Bone marrow smear:
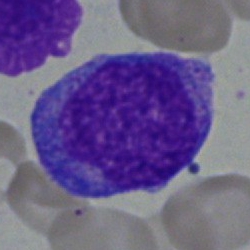

Q: What is shown here?
A: This is a blast.